40× objective, oil immersion; bone marrow smear; image size 250×250.
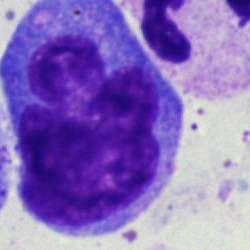 Cell at the center identified as a monocyte.